Bone marrow aspirate smear:
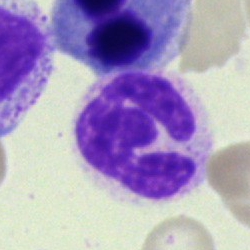

Impression → polymorphonuclear neutrophil.